Bone marrow smear — 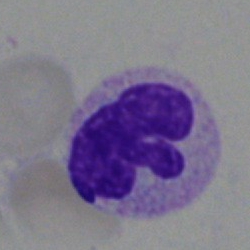

Impression → segmented neutrophil.